Bone marrow aspirate smear: 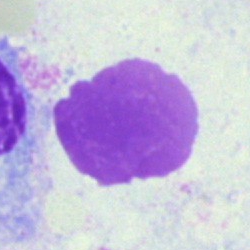Q: What is shown here?
A: Artefact.